Cell of interest centered in the field · bone marrow aspirate smear · 250×250:
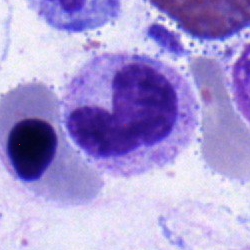

Showing a segmented neutrophil.